40× oil immersion. Pappenheim-stained. Bone marrow aspirate smear — 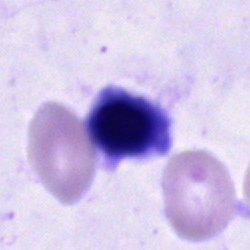

Unidentifiable cell.